Bone marrow aspirate smear. MGG-stained: 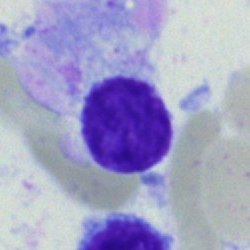Specimen: bone marrow smear.
Cell: lymphocyte.